Peripheral blood film — 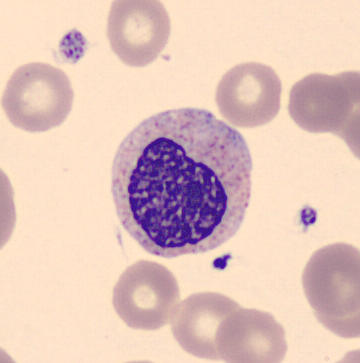
Q: Identify the cell.
A: Metamyelocyte.